Bone marrow aspirate smear:
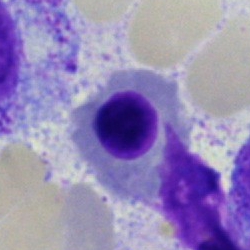

The cell type is normoblast.